Peripheral blood film.
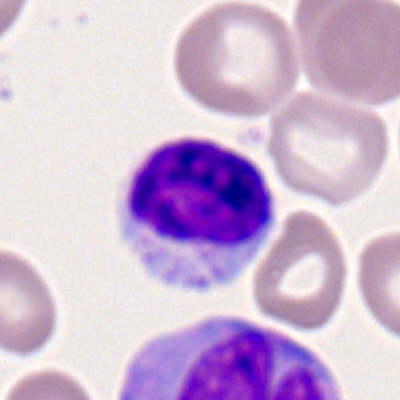

Q: What cell is this?
A: Lymphocyte.